100× objective, oil immersion. Peripheral blood smear
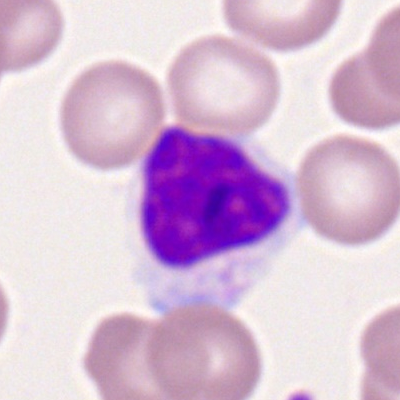Specimen: peripheral blood film.
Morphological class: lymphocyte.